Peripheral blood smear. M8 digital microscope (Precipoint), 100× oil immersion
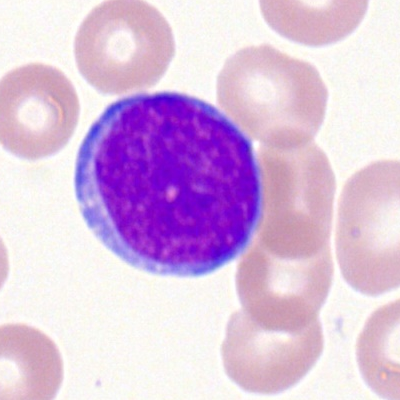Cell = myeloblast.